Pappenheim-stained. Bone marrow smear:
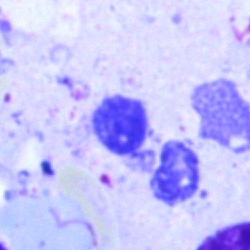 Morphological class: artifact.